Bone marrow smear.
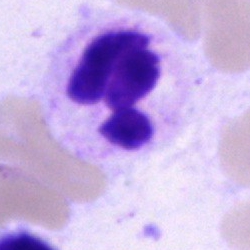Segmented neutrophil.